Bone marrow aspirate smear
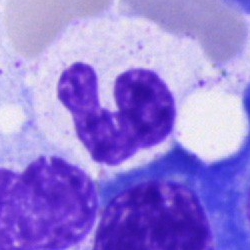Specimen: bone marrow smear.
Cell: neutrophil (segmented).
Lineage: myeloid.